Peripheral blood film:
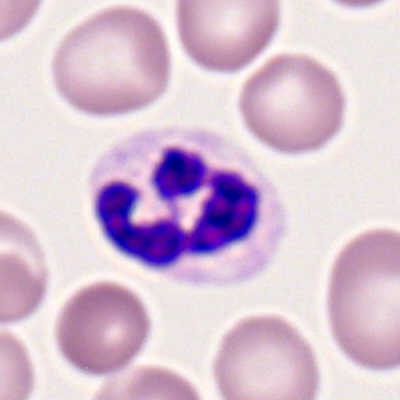 Impression → neutrophil (segmented).